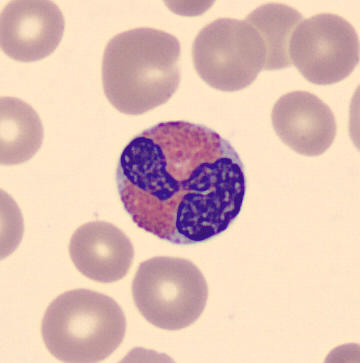

The cell type is eosinophilic granulocyte.

Peripheral blood smear · image size 360×363.